Bone marrow smear: 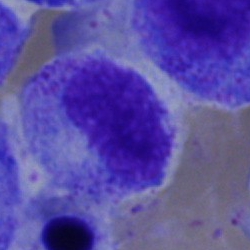
A myelocyte.